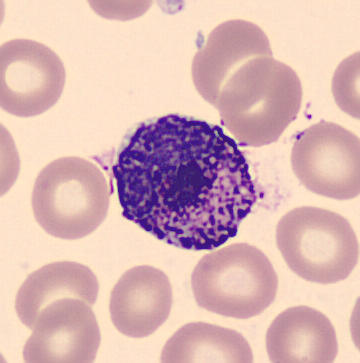

Showing a basophilic granulocyte.